Bone marrow smear: 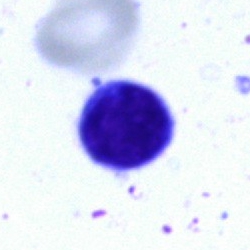 The cell shown is a lymphocyte.